Bone marrow smear.
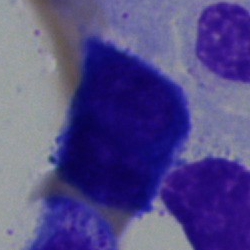

{"cell_type": "artefact"}